Bone marrow aspirate smear:
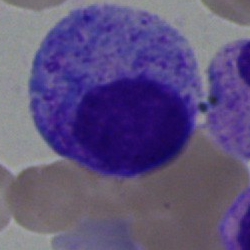Morphology — promyelocyte.